40× objective, oil immersion. Bone marrow smear: 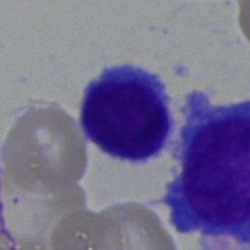 Q: Which cell type is shown here?
A: A lymphocyte.